Bone marrow smear. Brightfield, 40× oil-immersion objective
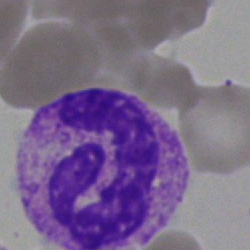
Q: What cell is this?
A: It is a neutrophil (segmented).